Peripheral blood smear — 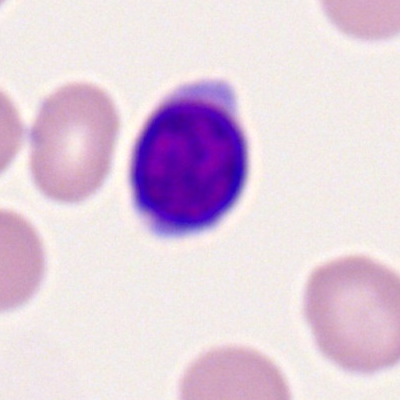Morphological class: typical lymphocyte.